250×250 px · bone marrow smear:
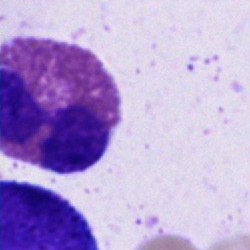 Morphology consistent with an eosinophil.